Bone marrow smear
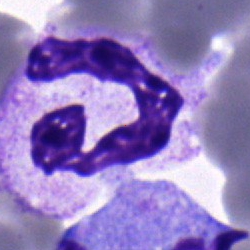
Q: What is the morphological classification of this cell?
A: This is a segmented neutrophil.